Bone marrow smear
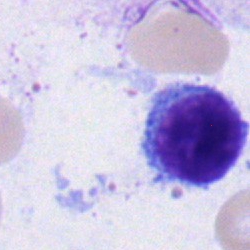
Q: What is shown here?
A: This is a lymphocyte.